Bone marrow smear: 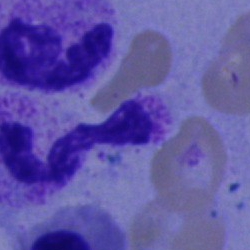

Showing a polymorphonuclear neutrophil.